Bone marrow aspirate smear. May-Grünwald-Giemsa stain
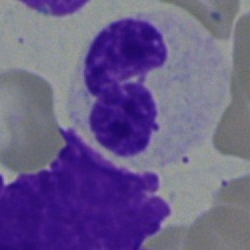
Cell type: neutrophil (segmented).